Bone marrow smear · 250 by 250 pixels:
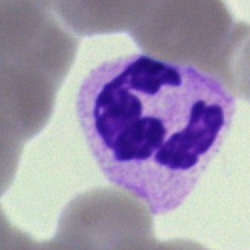Morphology consistent with a neutrophil (segmented).